40× oil immersion. Bone marrow aspirate smear — 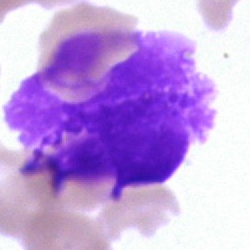
Showing an artefact.